Bone marrow smear. Brightfield, 40× oil-immersion objective
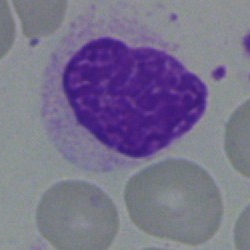Q: What is shown here?
A: It is an artefact.